Bone marrow aspirate smear:
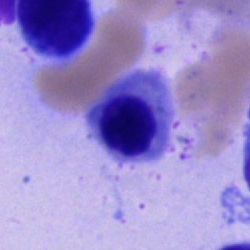
{"cell_type": "erythroblast", "lineage": "erythroid"}